Bone marrow smear.
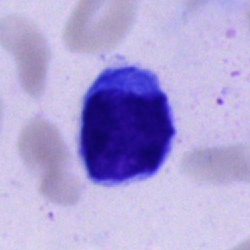

Lymphocyte.